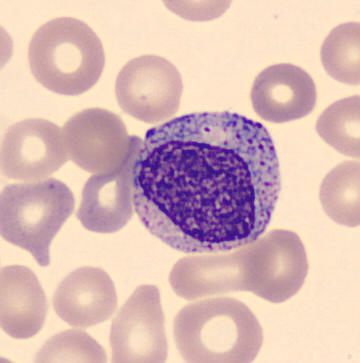

Image: May Grünwald-Giemsa stain · peripheral blood film · cell of interest centered in the field. Classification = myelocyte.